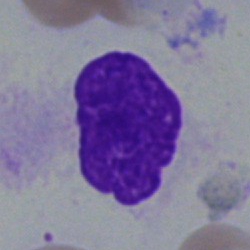
Showing an artifact.